Bone marrow smear. Pappenheim-stained — 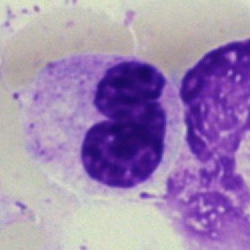

Q: What is the morphological classification of this cell?
A: It is a band-form neutrophil.